Bone marrow aspirate smear
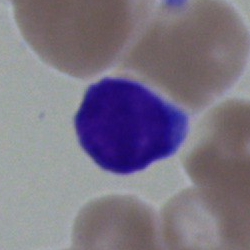 Q: Identify the cell.
A: A lymphocyte.